Bone marrow smear · 250 by 250 pixels.
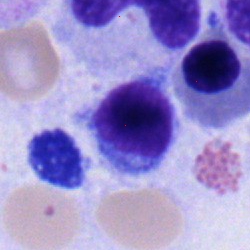Cell at the center identified as a lymphocyte.